Bone marrow smear:
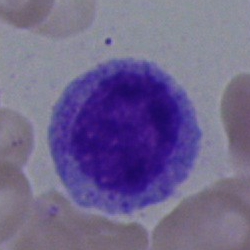

Q: What is the morphological classification of this cell?
A: It is a myelocyte.